250 by 250 pixels; bone marrow aspirate smear; May-Grünwald-Giemsa stain
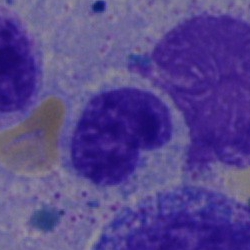Q: What is the morphological classification of this cell?
A: A stab cell.